Bone marrow aspirate smear:
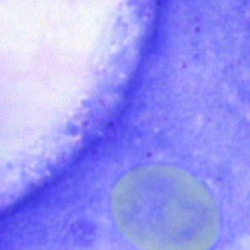 Specimen: bone marrow aspirate smear.
Classification: artefact.